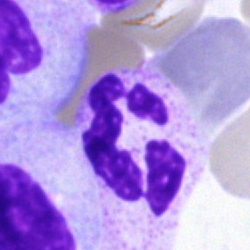

Cell type — neutrophil (segmented).